40× objective, oil immersion · 250×250 · bone marrow aspirate smear — 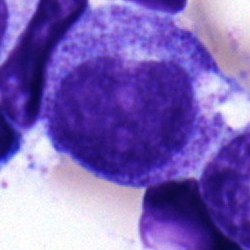

Cell: myelocyte.